Bone marrow aspirate smear · 40× oil immersion · 250×250 px
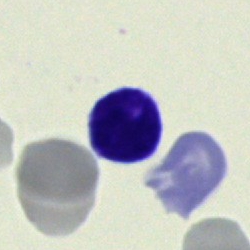 A lymphocyte.